Pappenheim-stained. Bone marrow smear: 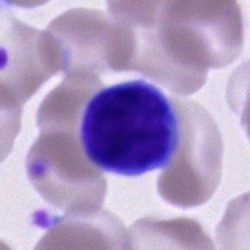

Q: Which cell type is shown here?
A: This is a lymphocyte.